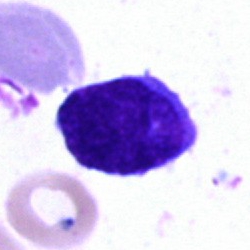 The cell is blast.